Bone marrow smear; single-cell crop; brightfield microscopy, 40× oil immersion: 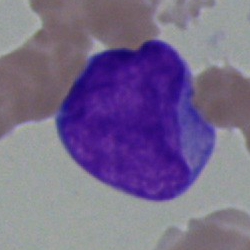{"cell_type": "blast"}